Bone marrow aspirate smear; Pappenheim-stained: 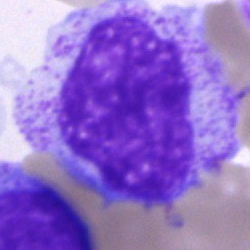

Specimen: bone marrow aspirate smear.
Cell: promyelocyte.
Lineage: myeloid.